Bone marrow smear · May-Grünwald-Giemsa stain.
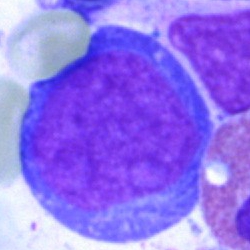

Cell type = blast cell.